Bone marrow smear. Single-cell crop
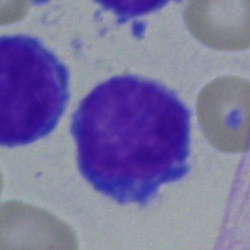

{"cell_type": "lymphocyte", "lineage": "lymphoid"}